Field centered on one cell; peripheral blood smear
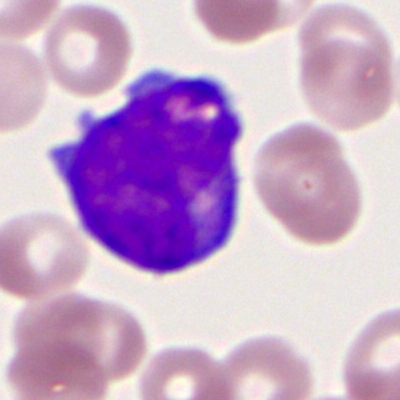Cell type = myeloblast.